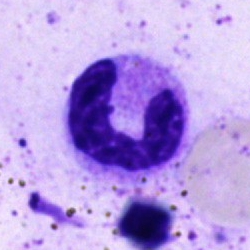Q: Identify the cell.
A: A band neutrophil.